Bone marrow aspirate smear: 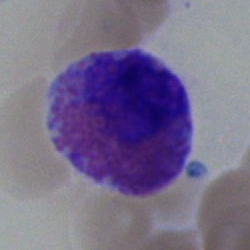
The cell shown is an eosinophilic granulocyte.